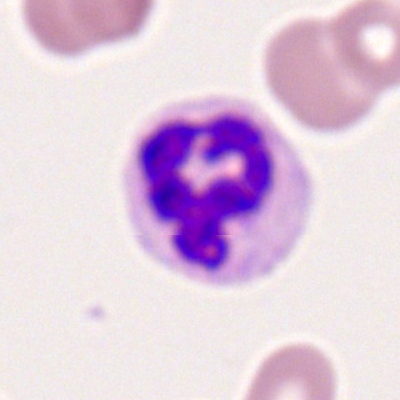
Specimen: peripheral blood film.
Cell type: polymorphonuclear neutrophil.